250×250 px · bone marrow smear — 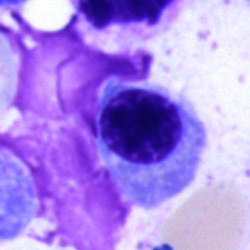

Cell at the center identified as a normoblast.